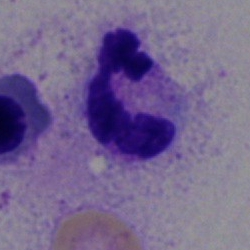
Classification: segmented neutrophil.